Bone marrow aspirate smear:
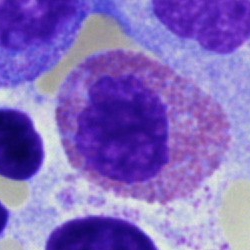

Showing an eosinophilic granulocyte.